Cropped around one cell; bone marrow smear:
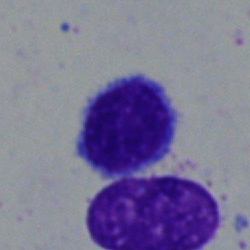
Showing a lymphocyte.